40× objective, oil immersion. Bone marrow smear:
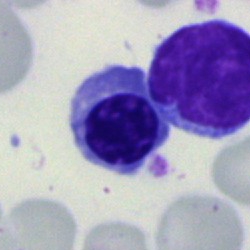 Specimen: bone marrow aspirate smear.
Classification: nucleated red blood cell.
Lineage: erythroid.